Bone marrow smear:
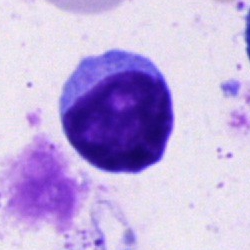The morphological class is lymphocyte.